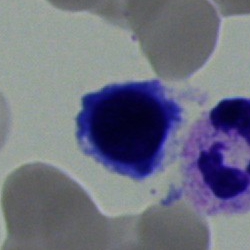
Morphology → nucleated red blood cell.